Bone marrow aspirate smear.
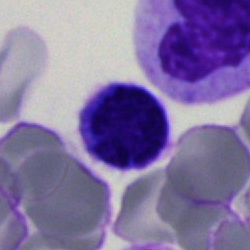Cell at the center identified as a lymphocyte.